Peripheral blood film. Single-cell crop
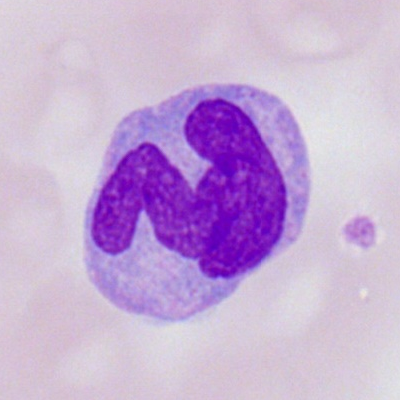Monocyte.